Bone marrow smear: 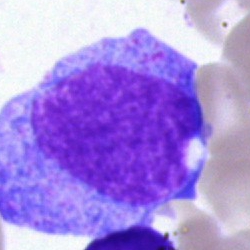
Specimen: bone marrow aspirate smear.
Classification: promyelocyte.